MGG-stained · 360 by 363 pixels · peripheral blood smear — 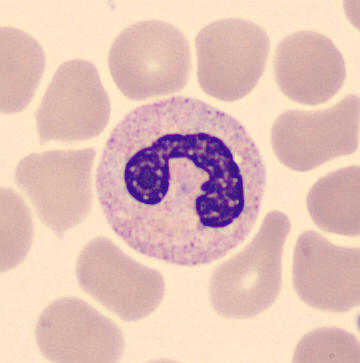
Impression — band-form neutrophil.